250×250. Bone marrow aspirate smear.
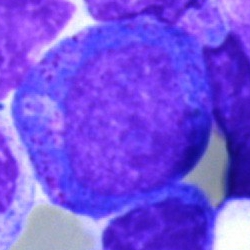

Q: Identify the cell.
A: A progranulocyte.